250 by 250 pixels · bone marrow smear: 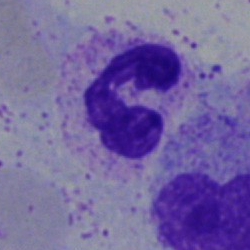 Classification — polymorphonuclear neutrophil.